Cell of interest centered in the field · bone marrow aspirate smear · 40× oil immersion — 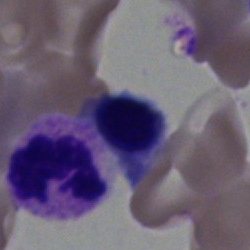
Morphology — polymorphonuclear neutrophil.